Bone marrow aspirate smear; 40× oil immersion.
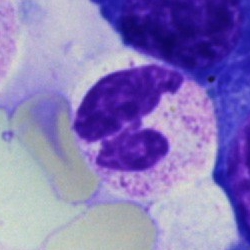 Showing a polymorphonuclear neutrophil.